May-Grünwald-Giemsa/Pappenheim stain · bone marrow smear · cell of interest centered in the field
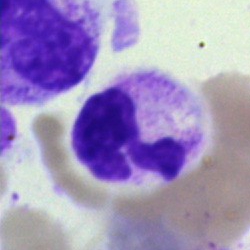Morphological class: neutrophil (segmented).